Bone marrow smear — 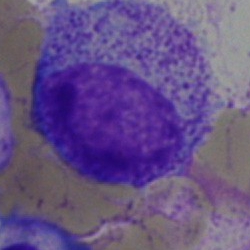

Q: Which cell type is shown here?
A: A myelocyte.